Bone marrow smear:
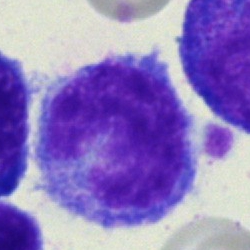Morphology → monocyte.